May-Grünwald-Giemsa-stained. Peripheral blood film. 360 by 363 pixels: 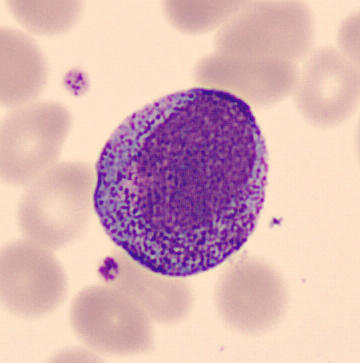

Cell: progranulocyte.